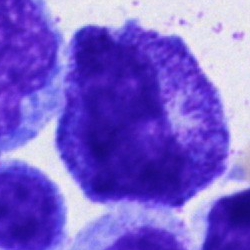 Cell at the center identified as a progranulocyte.